Bone marrow aspirate smear.
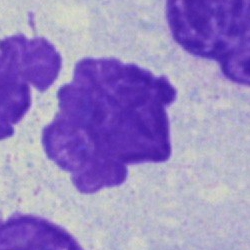

Classification: artefact.